Bone marrow smear: 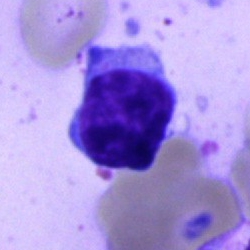

{"cell_type": "lymphocyte"}